Bone marrow smear · 250×250 px
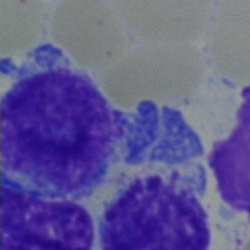 Showing a lymphocyte.